Bone marrow aspirate smear: 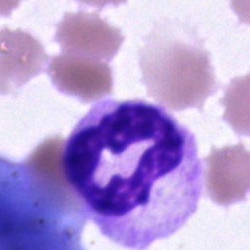Q: Identify the cell.
A: A segmented neutrophil.